Bone marrow smear — 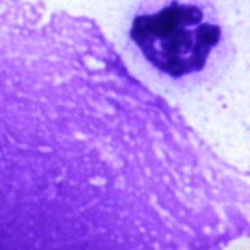
Q: What is shown here?
A: This is an artifact.